40× objective, oil immersion. Bone marrow aspirate smear: 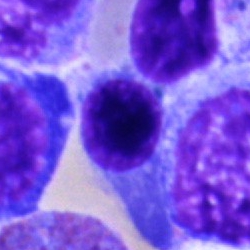
{"cell_type": "erythroblast", "lineage": "erythroid"}